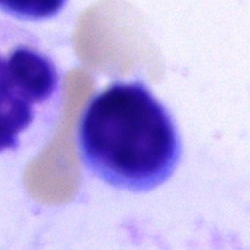 Classification — lymphocyte.